Single-cell crop; bone marrow aspirate smear: 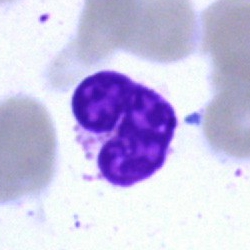

Specimen: bone marrow aspirate smear.
Classification: artefact.